Bone marrow smear · image size 250×250:
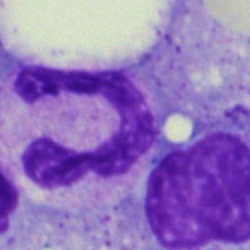 A segmented neutrophil.